40× oil immersion; bone marrow aspirate smear
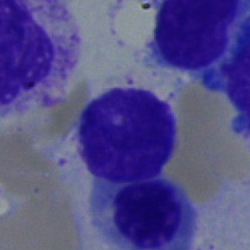
Q: What cell is this?
A: Lymphocyte.